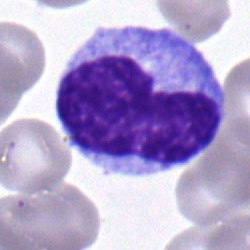 Morphological class: monocyte.